Cropped around one cell; bone marrow smear; Pappenheim-stained.
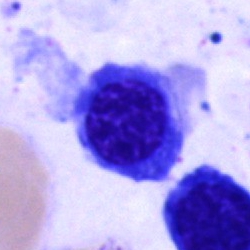 Specimen: bone marrow aspirate smear.
Cell type: nucleated red cell.
Lineage: erythroid.